Single-cell crop. Bone marrow aspirate smear: 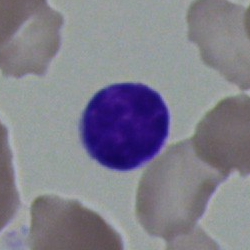 Q: What is the morphological classification of this cell?
A: This is a lymphocyte.